Peripheral blood smear.
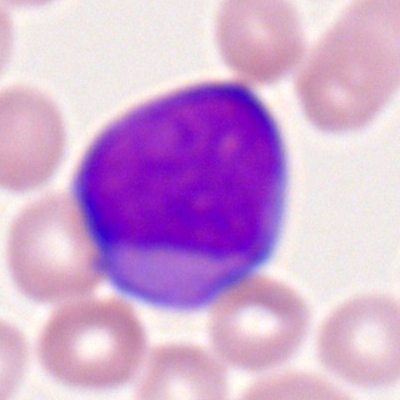 Showing a myeloid blast.